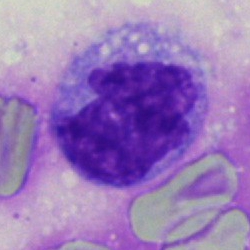 {"cell_type": "monocyte", "lineage": "myeloid"}